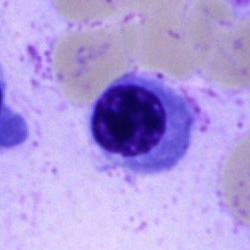

Specimen: bone marrow aspirate smear.
Cell: normoblast.
Lineage: erythroid.